Bone marrow smear.
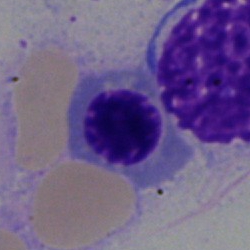

Cell type: erythroblast.